Bone marrow aspirate smear; cropped around one cell: 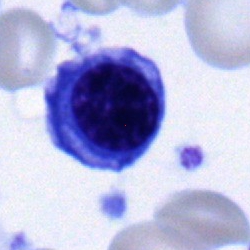

Impression — plasma cell.